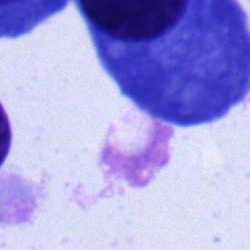

Classification — plasmacyte.